Bone marrow smear · May-Grünwald-Giemsa/Pappenheim stain
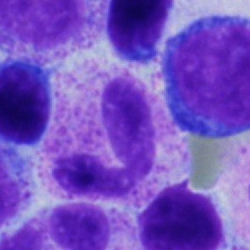 The cell shown is a neutrophil (segmented).